Bone marrow smear. Cropped around one cell: 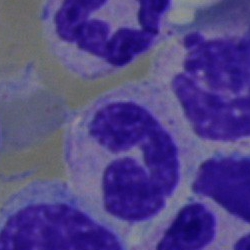

Q: What is shown here?
A: A neutrophil (band).